Image size 250×250; bone marrow smear:
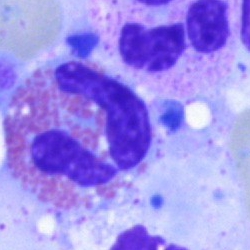 An eosinophil.